40× oil immersion · bone marrow smear
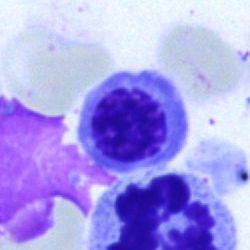 {"cell_type": "nucleated red cell", "lineage": "erythroid"}